Bone marrow smear · May-Grünwald-Giemsa stain.
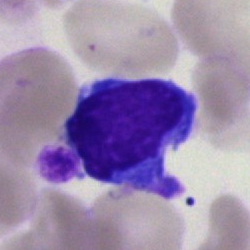

Morphology → lymphocyte.